Bone marrow smear — 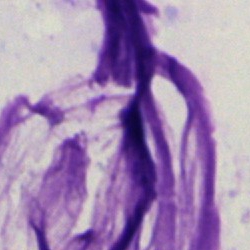Impression — artifact.